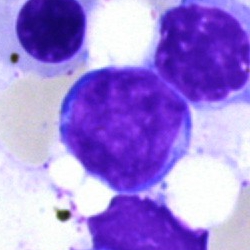
Showing a lymphocyte.